Image size 250×250. Cell of interest centered in the field. Bone marrow aspirate smear.
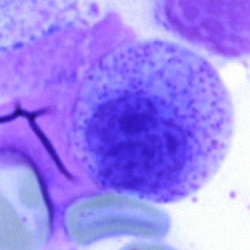This is a myelocyte.